Bone marrow aspirate smear; May-Grünwald-Giemsa/Pappenheim stain — 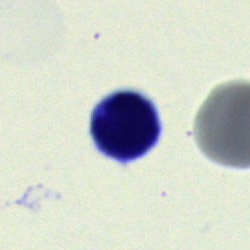
This is a lymphocyte.